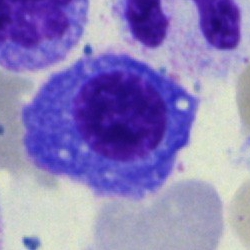

Morphological class: plasmacyte.